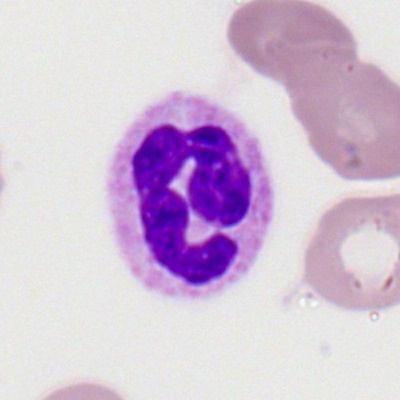Cell at the center identified as a polymorphonuclear neutrophil.